Bone marrow aspirate smear.
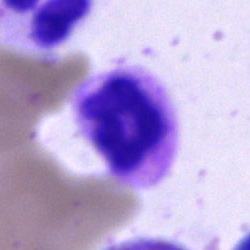

Cell type — segmented neutrophil.